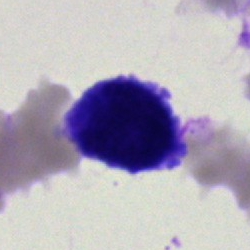
This is an artefact.